Bone marrow smear:
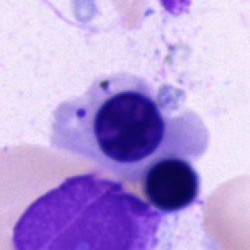

Morphology consistent with a normoblast.